Field centered on one cell · 250 by 250 pixels · bone marrow aspirate smear:
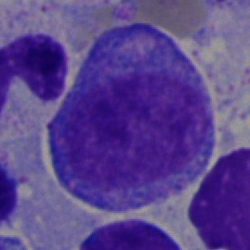

Cell type: promyelocyte.